Peripheral blood film:
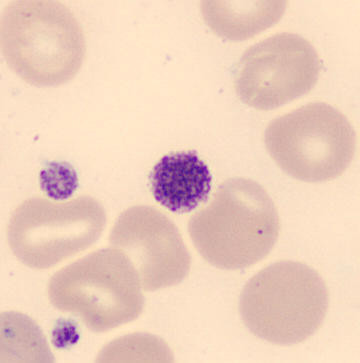Classification: thrombocyte.